Pappenheim-stained · bone marrow smear
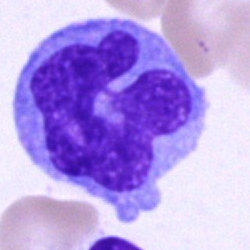Q: What is shown here?
A: This is a monocyte.